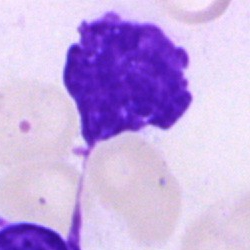 Q: What is shown here?
A: It is an artefact.